Peripheral blood film — 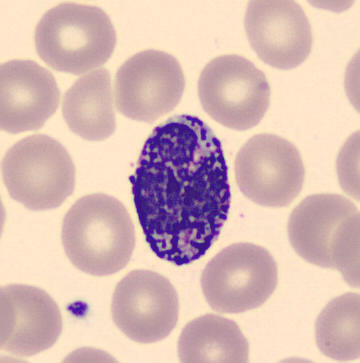

Showing a basophilic granulocyte.